250 by 250 pixels. Bone marrow aspirate smear
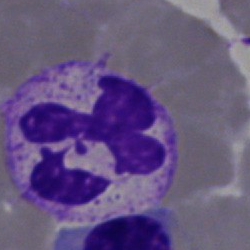 Morphological class = polymorphonuclear neutrophil.